Cropped around one cell. Bone marrow aspirate smear: 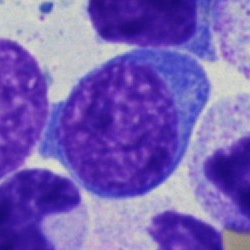Specimen: bone marrow aspirate smear.
Cell type: blast.